Cell of interest centered in the field. Brightfield microscopy, 40× oil immersion. Bone marrow smear
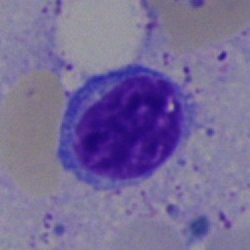 Cell type: lymphocyte.